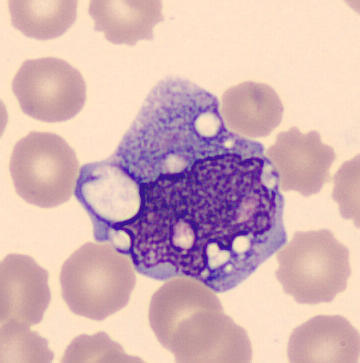
Specimen: peripheral blood film.
Classification: monocyte.

Image: Image size 360×363.